Bone marrow aspirate smear; field centered on one cell:
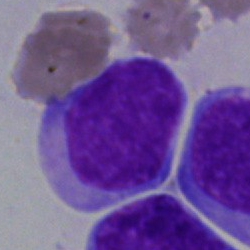 Blast.